Bone marrow aspirate smear.
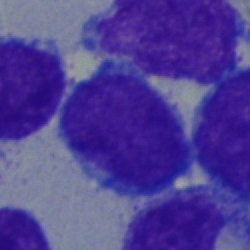Cell — blast.